250 by 250 pixels; bone marrow smear; MGG-stained:
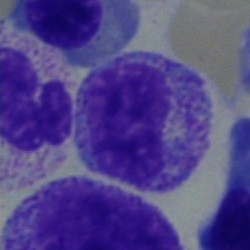Q: What cell is this?
A: A myelocyte.